Bone marrow smear: 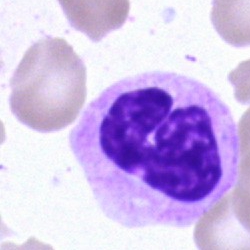Q: What type of cell is this?
A: A neutrophil (segmented).